Brightfield microscopy, 40× oil immersion. Cropped around one cell. Bone marrow smear:
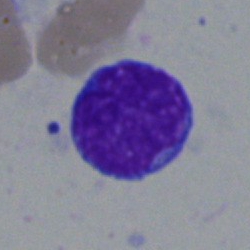

This is a lymphocyte.